Field centered on one cell; bone marrow aspirate smear:
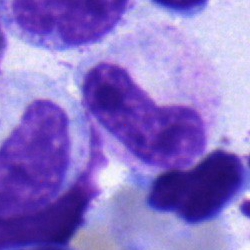 Classification = neutrophil (band).